Bone marrow aspirate smear.
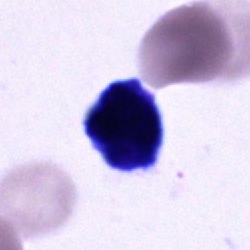
Specimen: bone marrow aspirate smear.
Cell: unidentifiable cell.